Bone marrow smear — 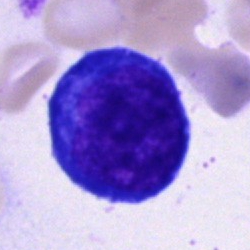Cell — proerythroblast.